Bone marrow aspirate smear: 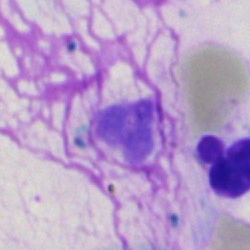
Q: What is shown here?
A: Artefact.